Bone marrow aspirate smear:
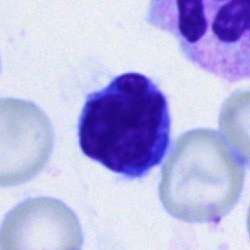Cell at the center identified as a lymphocyte.